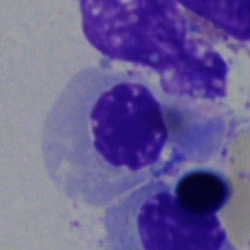

Cell type: nucleated red cell.